Bone marrow smear — 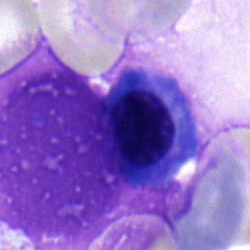 Specimen: bone marrow smear.
Classification: normoblast.
Lineage: erythroid.